Peripheral blood smear. Field centered on one cell — 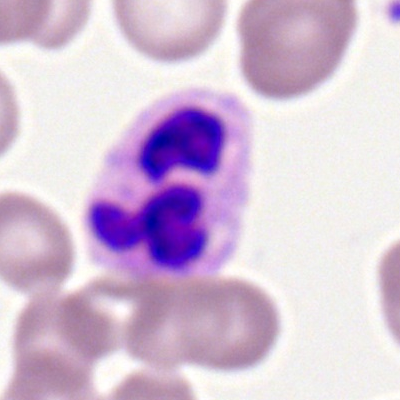 Cell at the center identified as a segmented neutrophil.